Bone marrow smear. 250 by 250 pixels
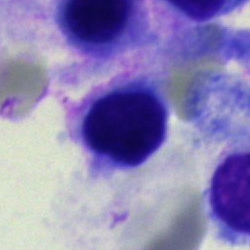 Cell — artefact.